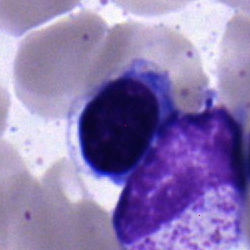
The cell is nucleated red blood cell.